Bone marrow smear:
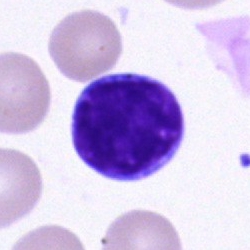Cell at the center identified as a lymphocyte.